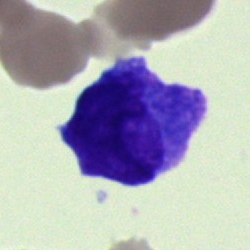
Single-cell crop from a bone marrow smear: blast.